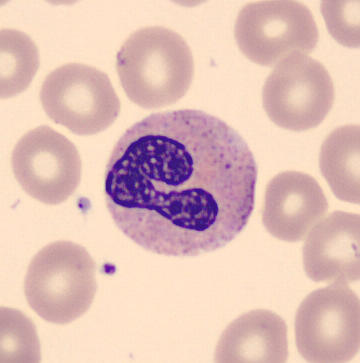 Cell: stab cell.

Image: Peripheral blood smear.